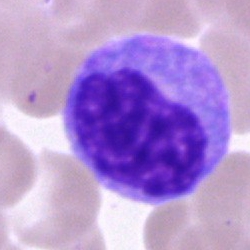Impression → unidentifiable cell.